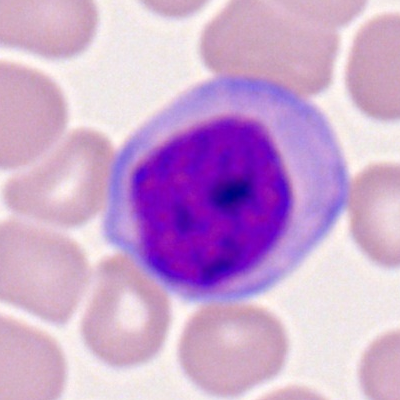
Specimen: peripheral blood film.
Classification: myeloblast.
Lineage: myeloid.